Bone marrow smear.
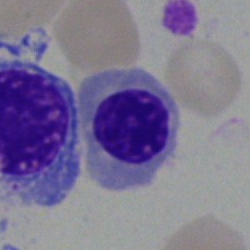
The cell shown is an erythroblast.